Cell of interest centered in the field. Bone marrow smear — 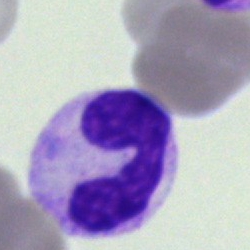

Q: Which cell type is shown here?
A: Stab cell.